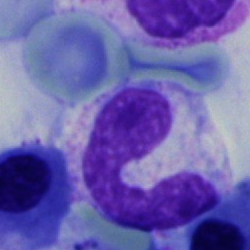Morphological class = segmented neutrophil.